40× oil immersion · bone marrow smear:
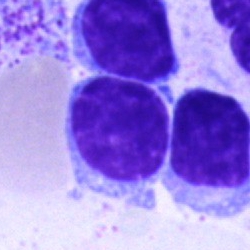

The cell shown is a lymphocyte.